Bone marrow aspirate smear:
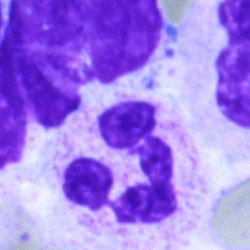

A segmented neutrophil.